40× objective, oil immersion. Bone marrow smear. Field centered on one cell:
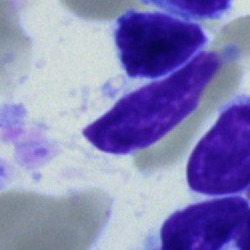 {"cell_type": "artefact"}